Bone marrow smear:
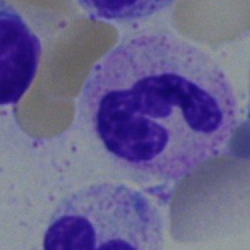 The cell shown is a neutrophil (band).